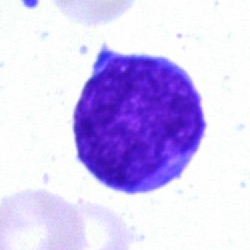

Bone marrow smear showing a blast cell.